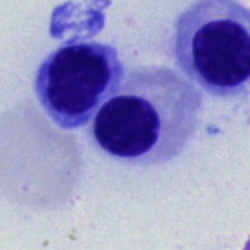Q: What is shown here?
A: A normoblast.